Cell of interest centered in the field · bone marrow aspirate smear · 40× objective, oil immersion:
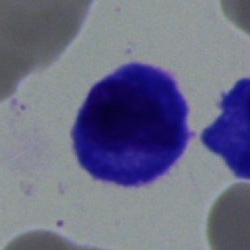
Cell type: plasmacyte.